Bone marrow smear — 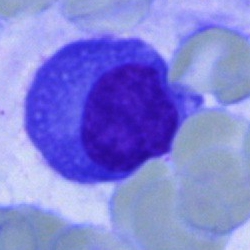 Showing a plasmacyte.